Bone marrow aspirate smear — 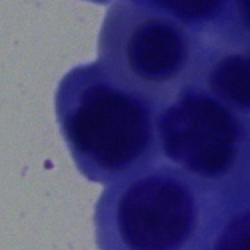
Normoblast.